Bone marrow smear — 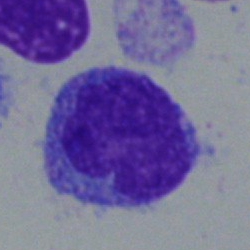 Blast cell.